Bone marrow aspirate smear · brightfield, 40× oil-immersion objective.
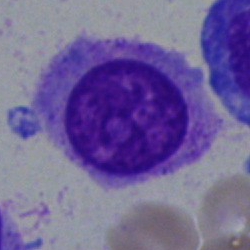 Cell type — blast.